Bone marrow smear · 250×250: 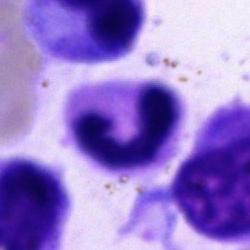The cell shown is a segmented neutrophil.